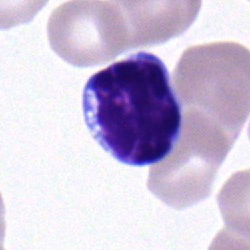

The cell shown is a lymphocyte.